Bone marrow smear: 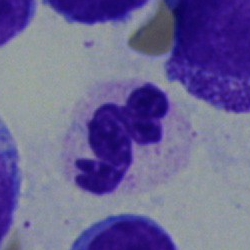 Classification — neutrophil (segmented).